Bone marrow aspirate smear — 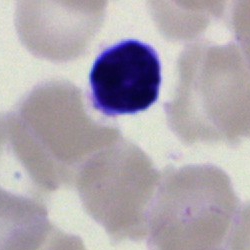 Morphology consistent with a lymphocyte.